250×250; bone marrow smear; cropped around one cell
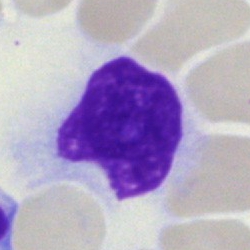
Cell — lymphocyte.